Peripheral blood film — 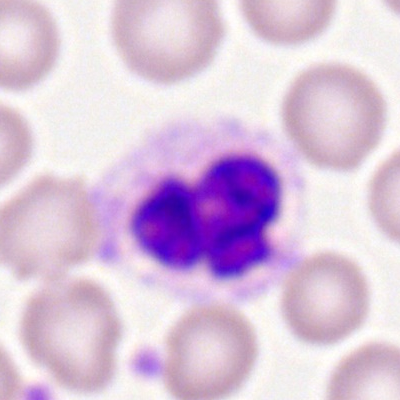
Q: What type of cell is this?
A: It is a neutrophil (segmented).